Bone marrow aspirate smear.
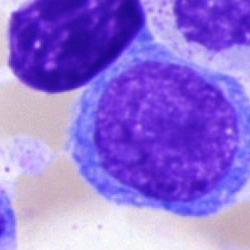 Blast.